Bone marrow aspirate smear: 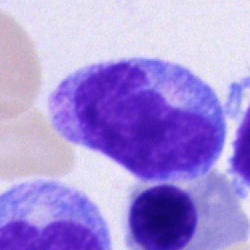 Specimen: bone marrow aspirate smear.
Cell type: monocyte.